Peripheral blood film. Cell of interest centered in the field
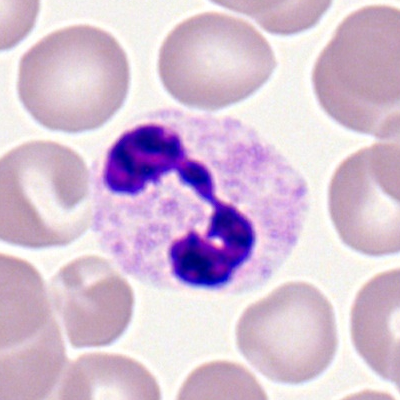
The cell is segmented neutrophil.